Bone marrow aspirate smear:
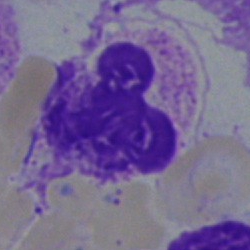

The cell shown is a polymorphonuclear neutrophil.